40× oil immersion; image size 250×250; bone marrow smear
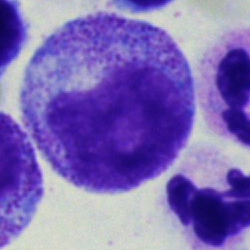 Cell: promyelocyte.